Field centered on one cell; bone marrow smear; 250 by 250 pixels: 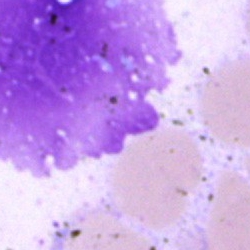The cell is artifact.